Peripheral blood film: 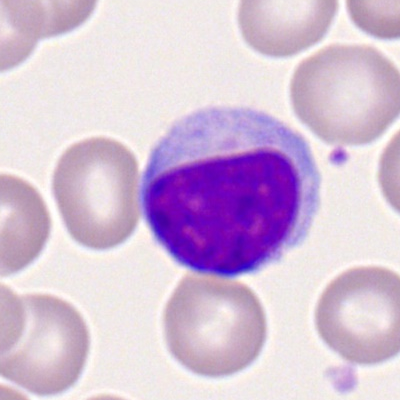

Q: Identify the cell.
A: It is a lymphocyte.